Single-cell crop · bone marrow smear:
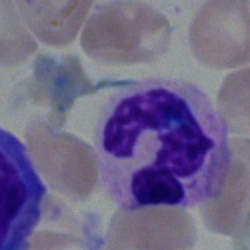Classification: segmented neutrophil.